Brightfield, 40× oil-immersion objective. Bone marrow aspirate smear
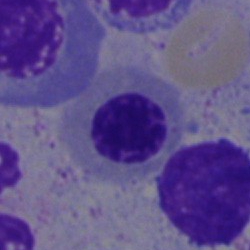 Morphology — nucleated red blood cell.